250×250 · 40× objective, oil immersion · bone marrow smear — 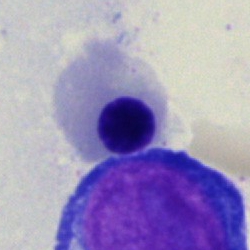 {"cell_type": "nucleated red cell", "lineage": "erythroid"}